Cell of interest centered in the field. Bone marrow aspirate smear.
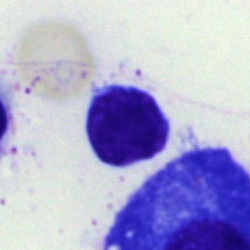This is a lymphocyte.